Bone marrow aspirate smear; cropped around one cell.
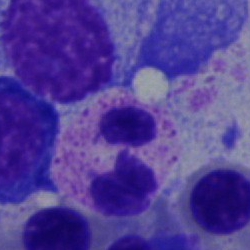 Morphological class — neutrophil (segmented).